Peripheral blood smear:
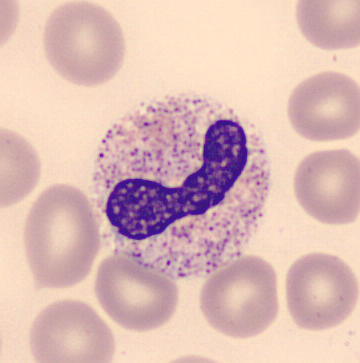Specimen: peripheral blood smear.
Cell: stab cell.
Lineage: myeloid.